Bone marrow smear.
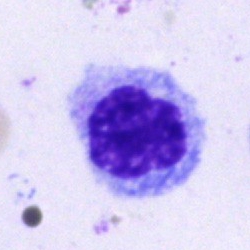 The cell shown is an erythroblast.